Bone marrow smear.
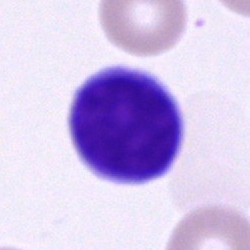This is a lymphocyte.